250×250 px · bone marrow aspirate smear — 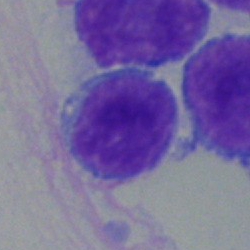Specimen: bone marrow aspirate smear.
Morphological class: lymphocyte.